Bone marrow smear
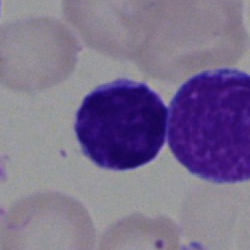 Specimen: bone marrow aspirate smear.
Classification: lymphocyte.